Brightfield, 40× oil-immersion objective. Bone marrow aspirate smear. 250×250: 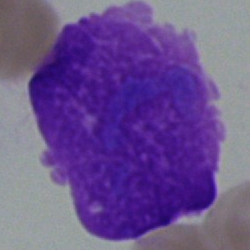

Q: What is shown here?
A: It is an artifact.